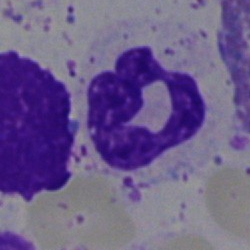Q: What cell is this?
A: Neutrophil (segmented).